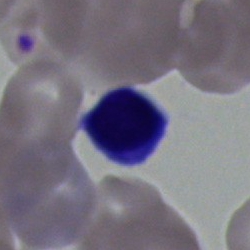 This is a lymphocyte.